Bone marrow smear: 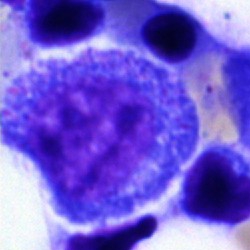
Cell type = promyelocyte.